Bone marrow smear:
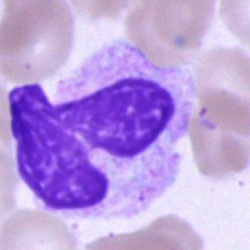

The cell is artefact.